Bone marrow smear · field centered on one cell:
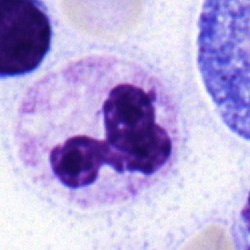 {"cell_type": "neutrophil (segmented)"}